Bone marrow aspirate smear; 250×250 px; cell of interest centered in the field:
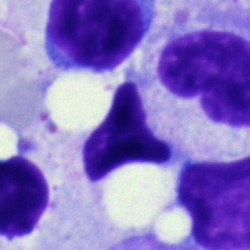
Impression → artifact.